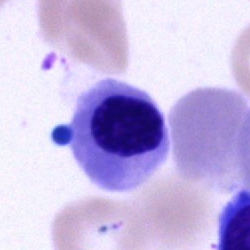
Morphology — erythroblast.